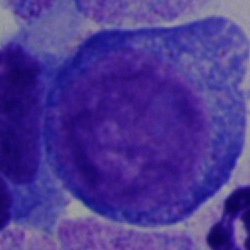

Morphology → progranulocyte.